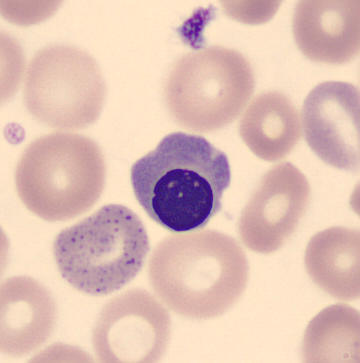

Morphological class: erythroblast.